Bone marrow aspirate smear: 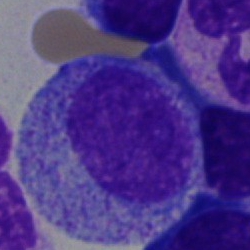
Specimen: bone marrow aspirate smear.
Classification: myelocyte.